Single-cell crop. Bone marrow aspirate smear. Pappenheim-stained: 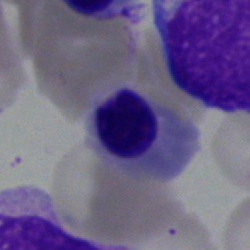

Cell: normoblast.